Field centered on one cell. Peripheral blood film
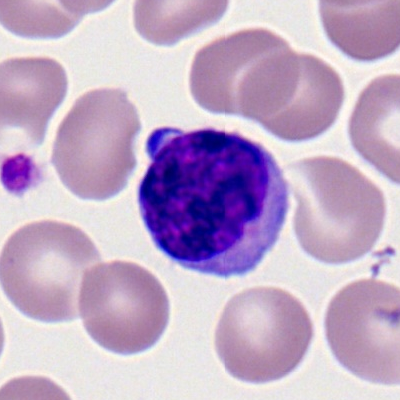
Specimen: peripheral blood smear.
Cell type: lymphocyte.
Lineage: lymphoid.